Bone marrow smear:
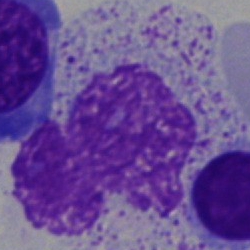
This is an artefact.